40× objective, oil immersion · bone marrow aspirate smear
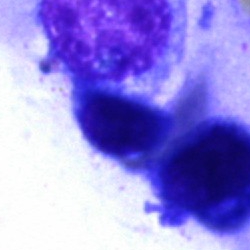

An artifact.